Bone marrow smear — 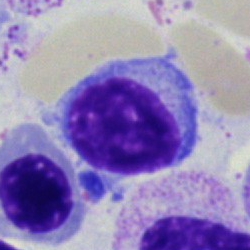Q: What cell is this?
A: It is a lymphocyte.